Bone marrow smear.
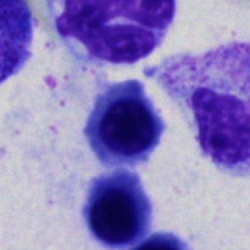
{"cell_type": "nucleated red blood cell", "lineage": "erythroid"}